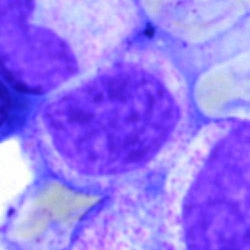 {"cell_type": "myelocyte", "lineage": "myeloid"}